Peripheral blood smear.
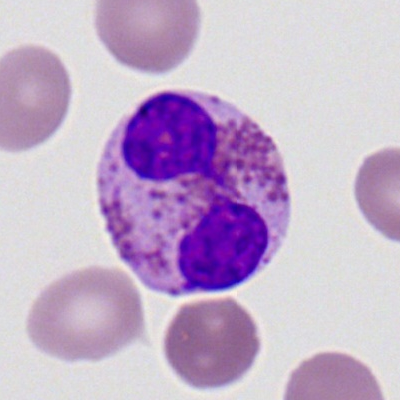

Specimen: peripheral blood smear.
Cell: eosinophil.